Bone marrow aspirate smear: 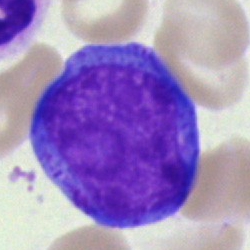

Q: What cell is this?
A: This is a pronormoblast.